Bone marrow smear:
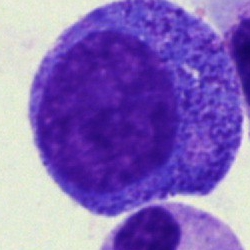Q: What is shown here?
A: A progranulocyte.